Peripheral blood smear · 100× oil immersion · Romanowsky-stained — 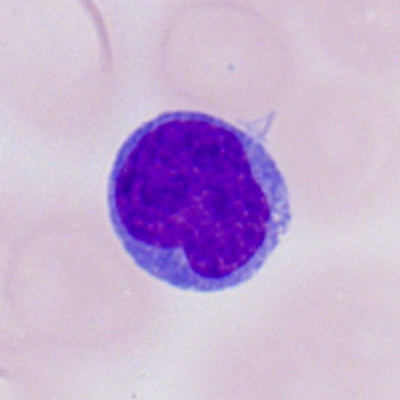 Specimen: peripheral blood film.
Cell: lymphocyte.
Lineage: lymphoid.